Bone marrow aspirate smear
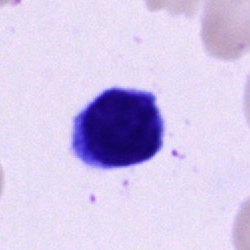The morphological class is lymphocyte.